Bone marrow aspirate smear · MGG-stained
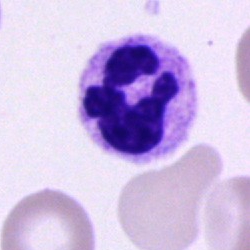 Specimen: bone marrow aspirate smear.
Morphological class: polymorphonuclear neutrophil.